Bone marrow smear:
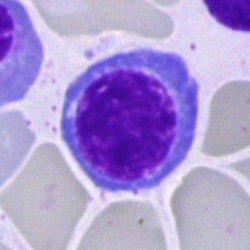
The cell shown is a normoblast.